Bone marrow smear.
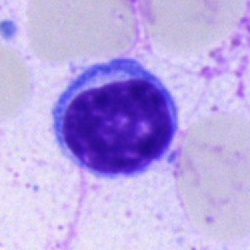
Classification: lymphocyte.